Bone marrow aspirate smear · image size 250×250
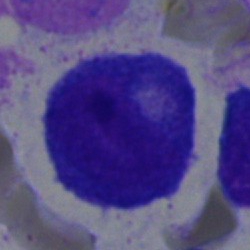
Q: What type of cell is this?
A: A promyelocyte.